Bone marrow aspirate smear; brightfield microscopy, 40× oil immersion — 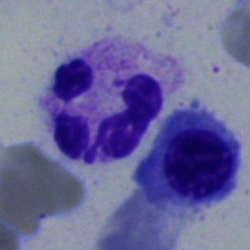 Impression → segmented neutrophil.